Bone marrow aspirate smear: 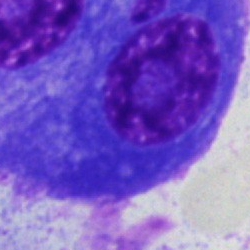 {"cell_type": "plasmacyte"}